Bone marrow smear.
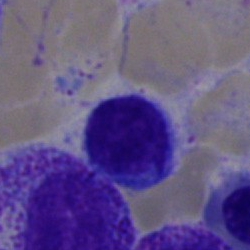Q: Which cell type is shown here?
A: A lymphocyte.